Bone marrow smear:
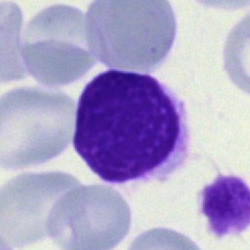Morphology — lymphocyte.